Bone marrow smear — 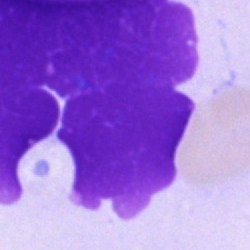
This is an artifact.